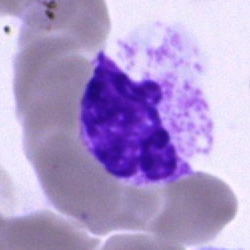 Specimen: bone marrow smear.
Cell: segmented neutrophil.